Bone marrow aspirate smear — 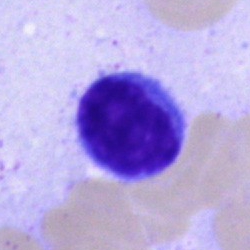 Q: Identify the cell.
A: A lymphocyte.